Peripheral blood smear — 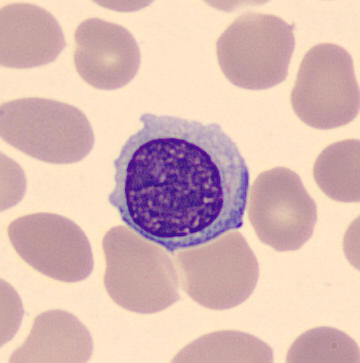Showing a lymphocyte.